250×250 px. Bone marrow aspirate smear:
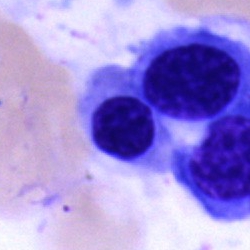

This is a nucleated red blood cell.